Bone marrow smear:
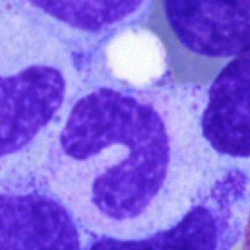

Q: What cell is this?
A: This is a neutrophil (band).